Bone marrow aspirate smear.
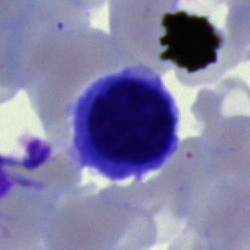
Specimen: bone marrow smear.
Morphological class: nucleated red blood cell.
Lineage: erythroid.